Single-cell crop · bone marrow smear · 40× objective, oil immersion:
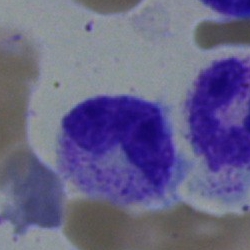 The cell type is band-form neutrophil.